Cell of interest centered in the field; bone marrow aspirate smear.
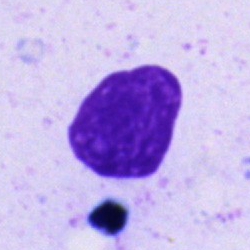
This is an artifact.